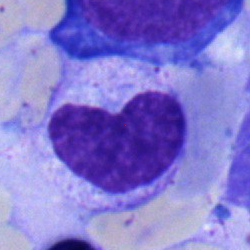Cell = metamyelocyte.